Bone marrow smear:
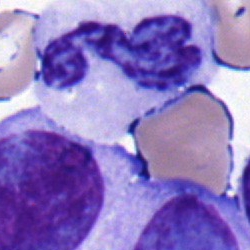
Cell: neutrophil (segmented).